Bone marrow smear — 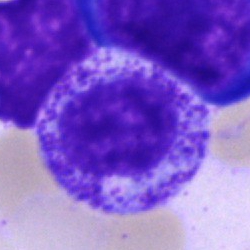 Classification — promyelocyte.